Bone marrow smear. Image size 250×250. 40× oil immersion.
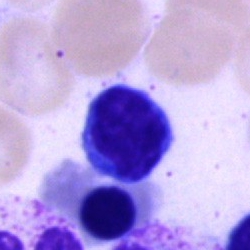

The classification is lymphocyte.